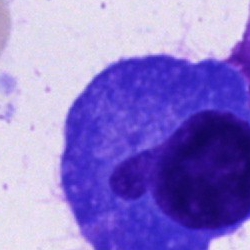 Specimen: bone marrow smear.
Cell type: plasmacyte.
Lineage: lymphoid.